Bone marrow smear — 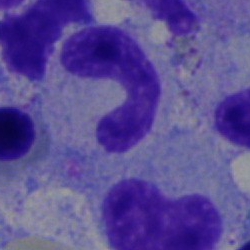

Showing a segmented neutrophil.